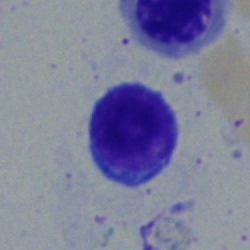 The cell is lymphocyte.